Bone marrow smear
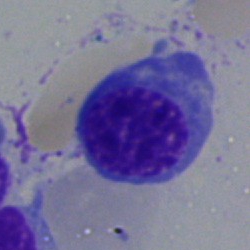
Specimen: bone marrow aspirate smear.
Morphological class: erythroblast.